40× objective, oil immersion · bone marrow aspirate smear · image size 250×250.
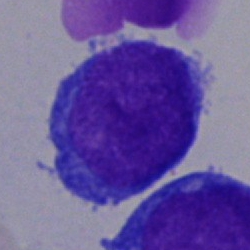 A blast.